Bone marrow aspirate smear.
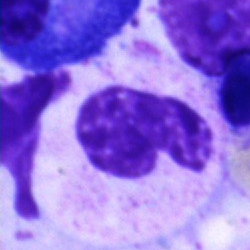
{"cell_type": "neutrophil (band)", "lineage": "myeloid"}